Bone marrow aspirate smear. Single-cell crop: 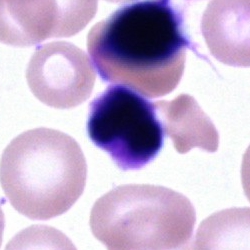
Impression → unidentifiable cell.